Brightfield, 40× oil-immersion objective · bone marrow aspirate smear.
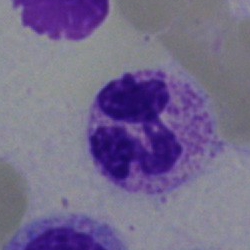

Neutrophil (segmented).